May-Grünwald-Giemsa/Pappenheim stain · bone marrow aspirate smear: 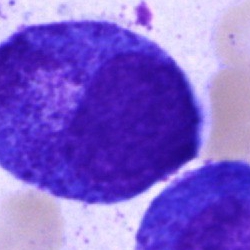

Cell at the center identified as a progranulocyte.